Peripheral blood smear:
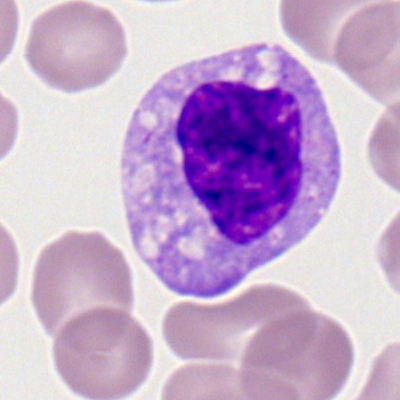
The classification is monocyte.